Bone marrow smear. Brightfield microscopy, 40× oil immersion: 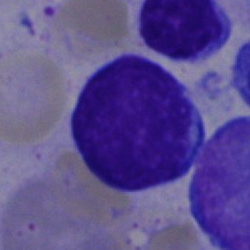 Cell: lymphocyte.